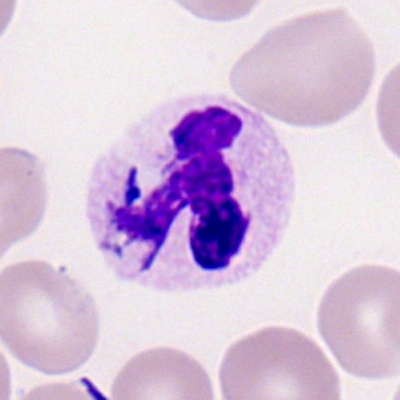
Morphological class — neutrophil (segmented).